Bone marrow aspirate smear · 250×250 px: 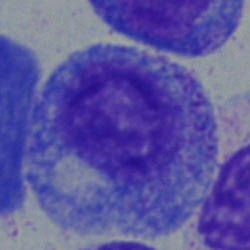
This is a promyelocyte.